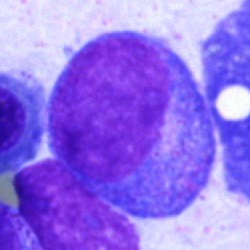

Q: What is shown here?
A: A progranulocyte.